Pappenheim-stained. Bone marrow aspirate smear. 250×250: 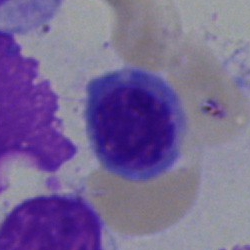
{"cell_type": "nucleated red blood cell", "lineage": "erythroid"}